Peripheral blood film. Field centered on one cell
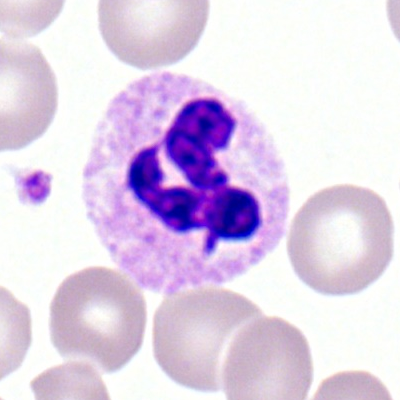
Morphology → polymorphonuclear neutrophil.